Bone marrow aspirate smear: 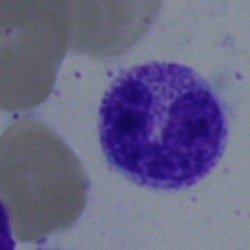Q: Which cell type is shown here?
A: A stab cell.